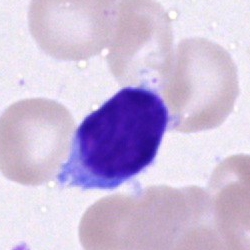
Cell: lymphocyte.